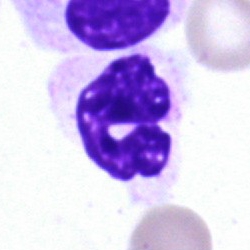
The cell shown is a neutrophil (segmented).